Bone marrow smear; 40× objective, oil immersion — 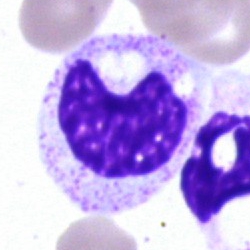

Showing a stab cell.